40× oil immersion; bone marrow aspirate smear; cropped around one cell: 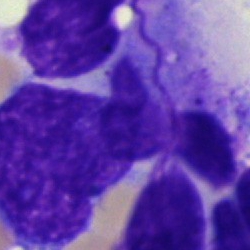

Impression — artefact.